Peripheral blood smear; 400×400 px
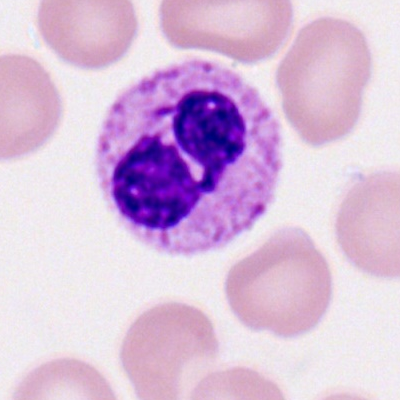 Segmented neutrophil.